Single-cell crop; 40× oil immersion; bone marrow aspirate smear: 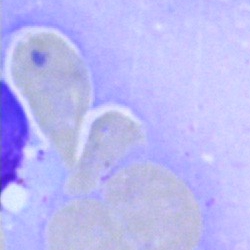
Morphological class — artifact.